Brightfield, 100× oil-immersion objective; peripheral blood smear — 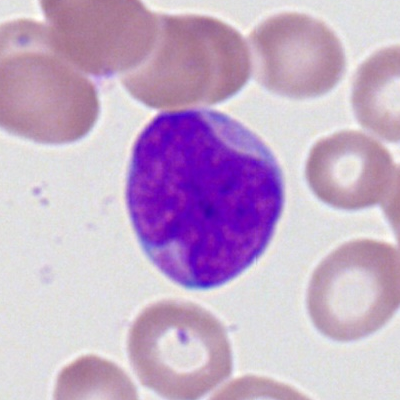

This is a myeloblast.